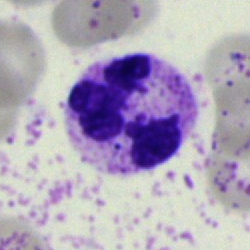Classification: neutrophil (segmented).